Cropped around one cell; bone marrow smear.
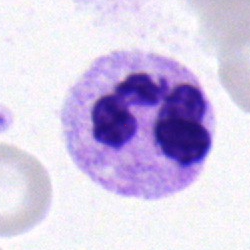

The cell type is segmented neutrophil.